Bone marrow aspirate smear
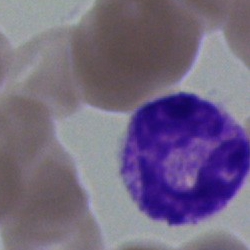

A polymorphonuclear neutrophil.